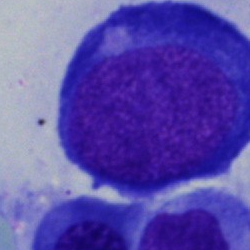 Bone marrow aspirate smear, cell at the center — erythroblast.